Bone marrow aspirate smear — 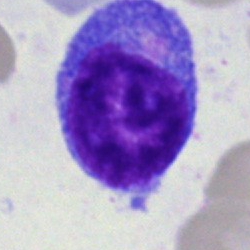Specimen: bone marrow smear.
Cell: blast.